Single-cell crop; MGG-stained; bone marrow aspirate smear.
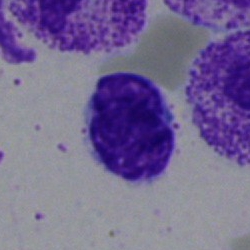

Lymphocyte.